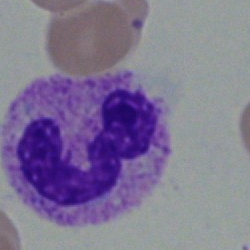
Specimen: bone marrow aspirate smear.
Morphological class: band-form neutrophil.